Peripheral blood film
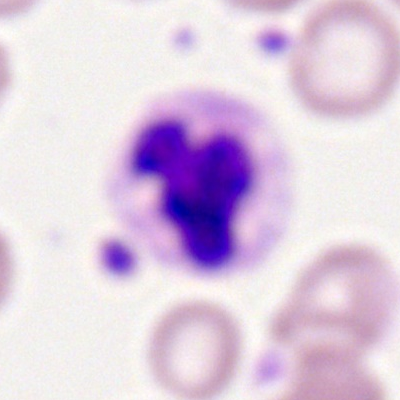Morphological class = segmented neutrophil.